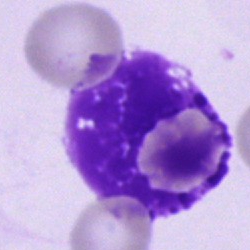 Showing an artefact.